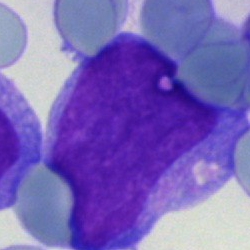 Single-cell crop from a bone marrow smear: blast cell.